Cropped around one cell; bone marrow aspirate smear
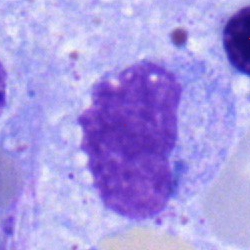 {"cell_type": "metamyelocyte", "lineage": "myeloid"}